Bone marrow smear — 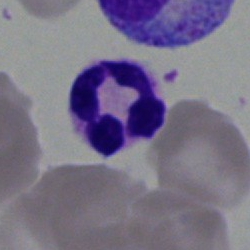 Specimen: bone marrow aspirate smear.
Morphological class: neutrophil (segmented).
Lineage: myeloid.